Bone marrow smear:
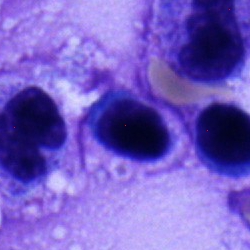
Morphology consistent with a lymphocyte.